Bone marrow aspirate smear — 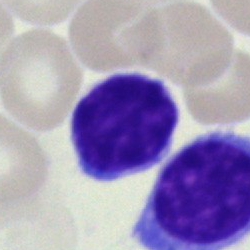 Specimen: bone marrow smear.
Cell: lymphocyte.